Pappenheim-stained; brightfield, 40× oil-immersion objective; bone marrow smear — 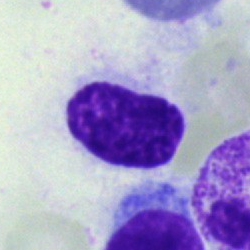

The cell type is artefact.